Bone marrow aspirate smear
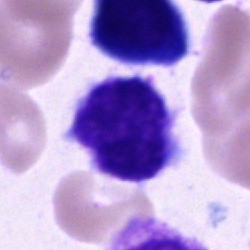
Cell: lymphocyte.